Bone marrow smear.
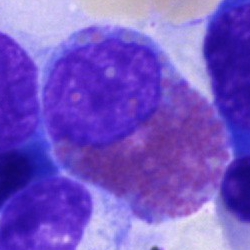Morphology consistent with an eosinophilic granulocyte.